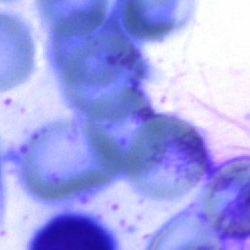 Cell — artefact.